250×250 px; bone marrow smear; Pappenheim-stained.
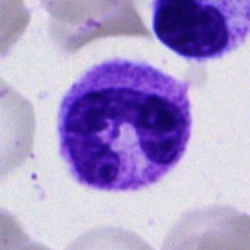
Band neutrophil.